Bone marrow smear · field centered on one cell:
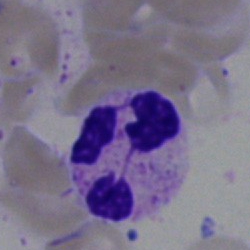 Q: What type of cell is this?
A: Neutrophil (segmented).